Bone marrow smear: 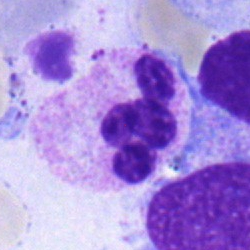
The cell shown is a neutrophil (segmented).